Bone marrow aspirate smear. MGG-stained — 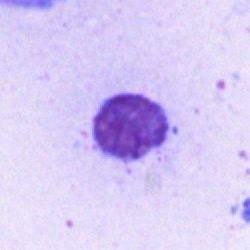 Specimen: bone marrow smear.
Cell type: artifact.